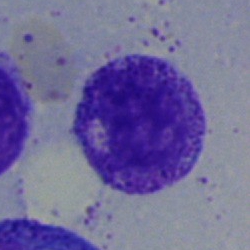 {"cell_type": "myelocyte", "lineage": "myeloid"}